Bone marrow smear: 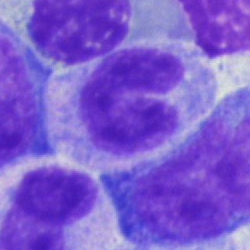

Specimen: bone marrow smear.
Classification: stab cell.
Lineage: myeloid.